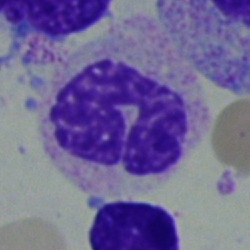

Classification — metamyelocyte.